250×250. Field centered on one cell. Bone marrow smear:
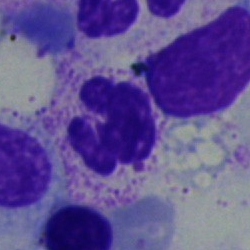Impression → neutrophil (segmented).